Bone marrow smear:
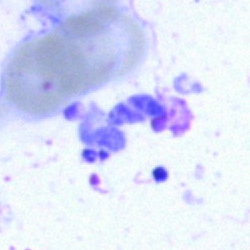 Specimen: bone marrow aspirate smear.
Classification: artifact.